Cropped around one cell; peripheral blood film; brightfield, 100× oil-immersion objective.
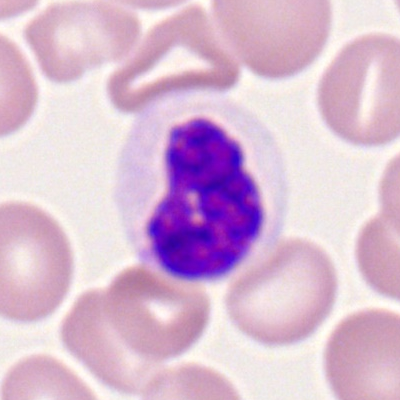Q: Which cell type is shown here?
A: It is a neutrophil (segmented).